Bone marrow aspirate smear
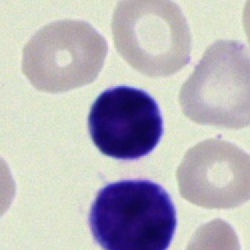

Impression → lymphocyte.